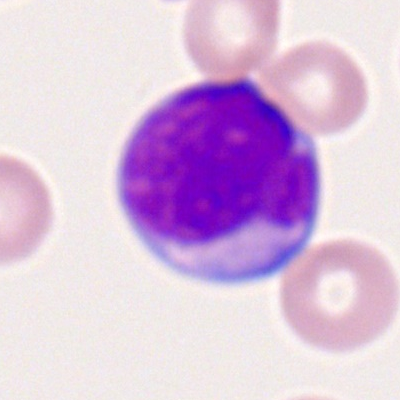

Single-cell crop from a peripheral blood smear: myeloid blast.